Bone marrow aspirate smear:
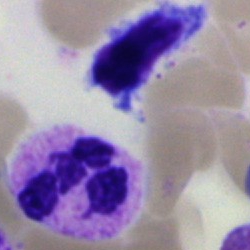Specimen: bone marrow aspirate smear.
Cell type: polymorphonuclear neutrophil.
Lineage: myeloid.